Pappenheim-stained. Bone marrow smear.
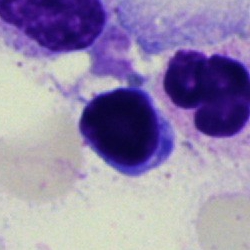The cell shown is a lymphocyte.